Bone marrow smear: 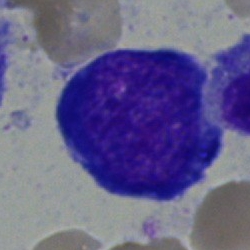

A proerythroblast.